Bone marrow aspirate smear · 250 by 250 pixels.
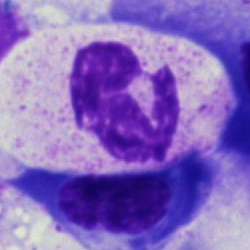

Morphology consistent with a polymorphonuclear neutrophil.